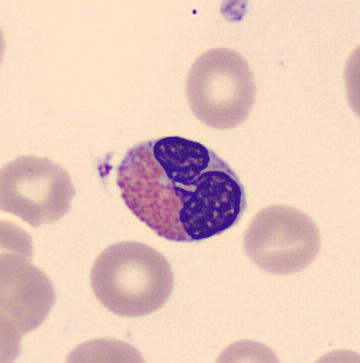

Peripheral blood smear showing an eosinophil.